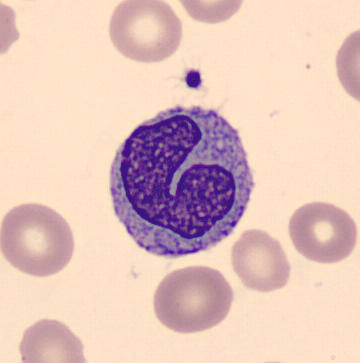

Morphology consistent with a monocyte. Image: Peripheral blood smear.